Bone marrow aspirate smear · MGG-stained: 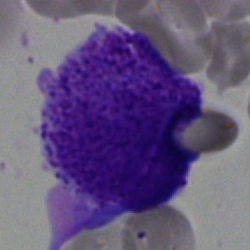 Classification = blast.